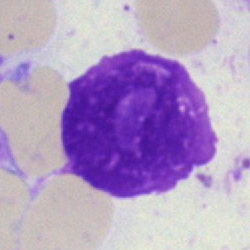

Cell — artifact.